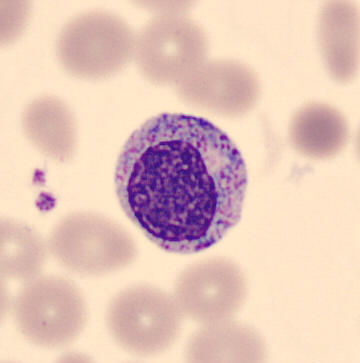The morphological class is myelocyte.